Bone marrow smear. Brightfield, 40× oil-immersion objective: 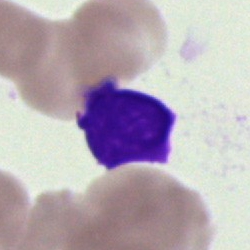 Morphological class: artefact.